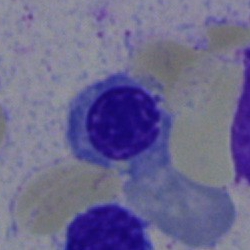 A nucleated red blood cell.